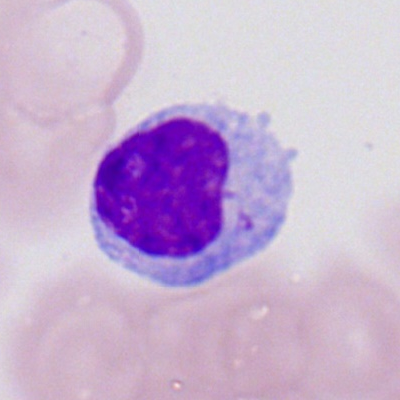
Cell type = typical lymphocyte.